Bone marrow aspirate smear: 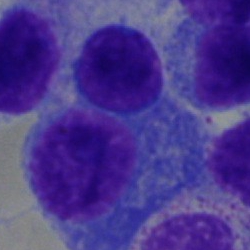

Q: What is shown here?
A: It is a plasma cell.